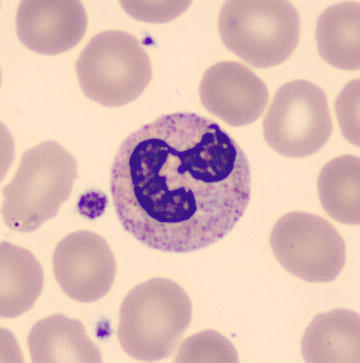Image: Peripheral blood film. Single-cell crop.

Morphology consistent with a polymorphonuclear neutrophil.